Image size 250×250. Bone marrow smear.
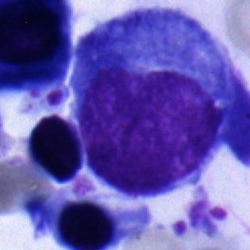Impression → progranulocyte.